Pappenheim-stained · bone marrow smear — 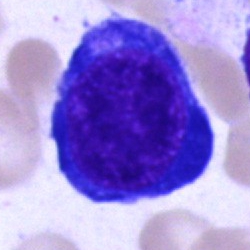 Classification: proerythroblast.